Bone marrow aspirate smear:
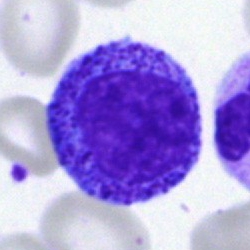Specimen: bone marrow smear.
Morphological class: progranulocyte.
Lineage: myeloid.